Peripheral blood smear; Romanowsky stain
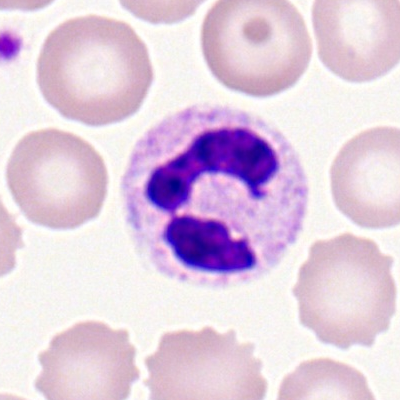

Specimen: peripheral blood film.
Cell type: segmented neutrophil.